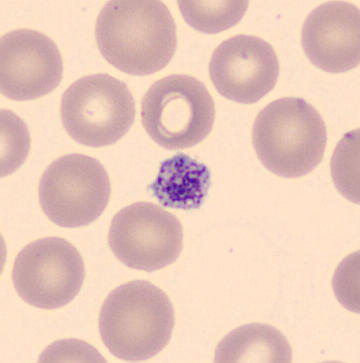Cell type: platelet.